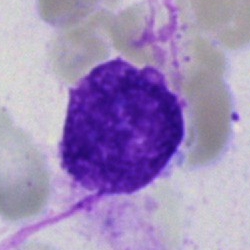
The cell type is artifact.